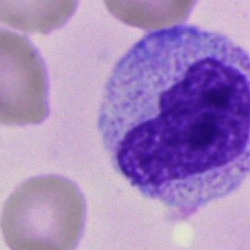
Impression — metamyelocyte.